Peripheral blood smear; 100× oil immersion:
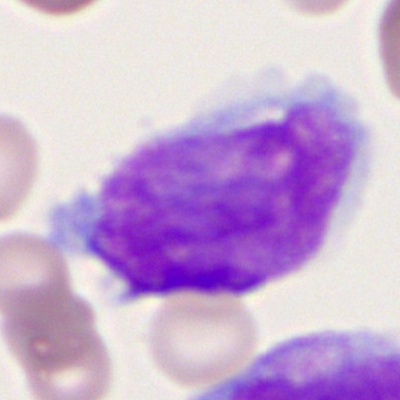

The cell type is monocyte.